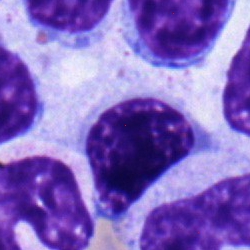 Bone marrow smear showing a normoblast.